40× objective, oil immersion · bone marrow aspirate smear:
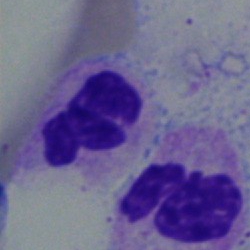

Specimen: bone marrow aspirate smear.
Classification: polymorphonuclear neutrophil.
Lineage: myeloid.